Peripheral blood smear · 400 by 400 pixels · field centered on one cell.
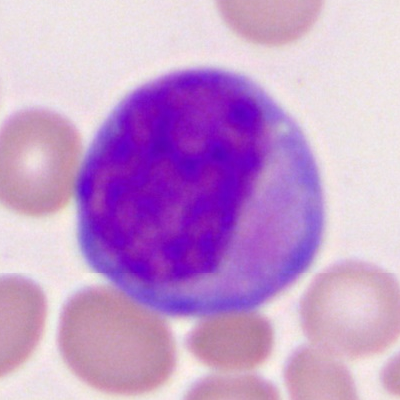Q: Which cell type is shown here?
A: A myeloblast.